Single-cell crop; bone marrow smear
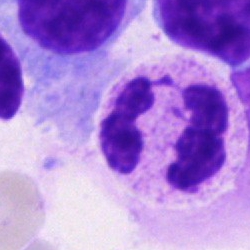

Impression → neutrophil (segmented).